Bone marrow smear; field centered on one cell; May-Grünwald-Giemsa stain:
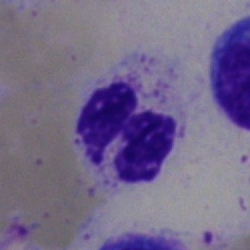

Cell: segmented neutrophil.